Bone marrow aspirate smear; May-Grünwald-Giemsa/Pappenheim stain:
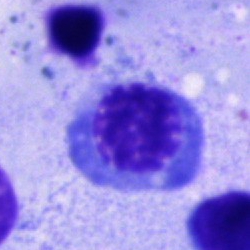
Nucleated red blood cell.